Bone marrow aspirate smear — 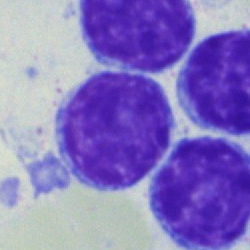

Morphology — lymphocyte.